250×250; bone marrow aspirate smear — 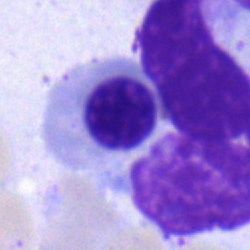

Cell at the center identified as a normoblast.